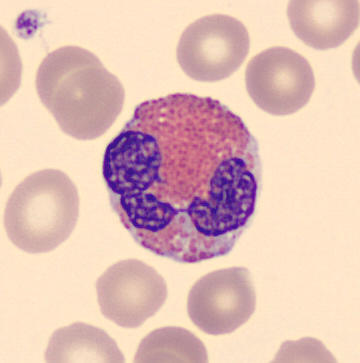
Classification — eosinophil.